Bone marrow aspirate smear. 250×250 px
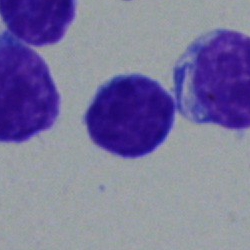
This is a lymphocyte.